Peripheral blood smear. May-Grünwald-Giemsa-stained: 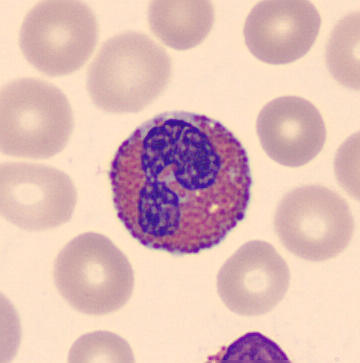
Morphology → eosinophil.